Brightfield microscopy, 40× oil immersion · bone marrow smear · cell of interest centered in the field:
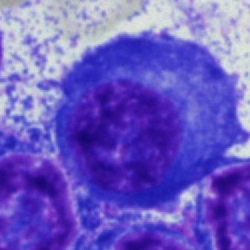

Specimen: bone marrow aspirate smear.
Cell: plasma cell.
Lineage: lymphoid.